Romanowsky stain. 100× oil immersion. Peripheral blood film — 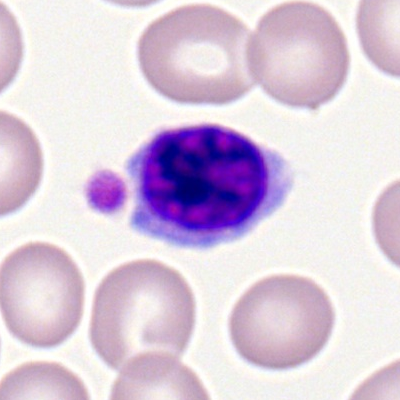

The classification is typical lymphocyte.